Brightfield, 40× oil-immersion objective; bone marrow smear: 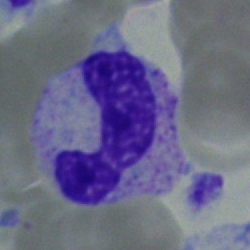
Band neutrophil.